Bone marrow smear: 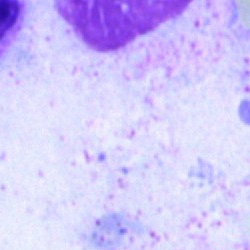

{"cell_type": "artefact"}